Bone marrow aspirate smear · Pappenheim-stained — 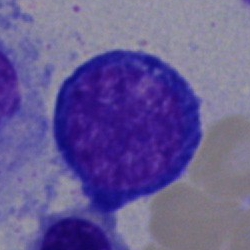Showing an erythroblast.